Bone marrow aspirate smear · 250 by 250 pixels
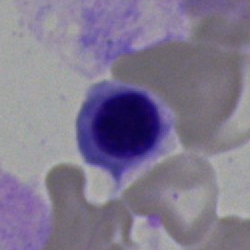 Nucleated red blood cell.